Bone marrow smear.
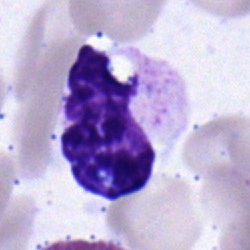
Cell at the center identified as a neutrophil (segmented).